Image size 250×250 · bone marrow aspirate smear
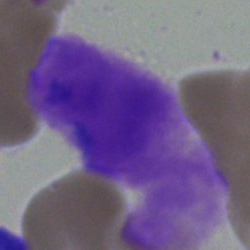 Cell = artifact.